Bone marrow smear — 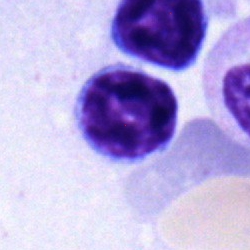
The cell shown is a lymphocyte.